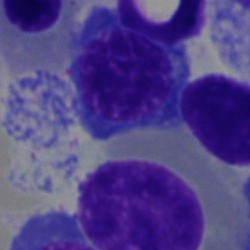Showing a normoblast.